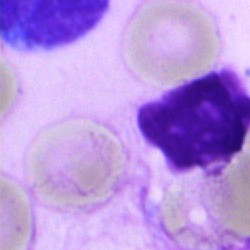
Specimen: bone marrow smear.
Classification: artefact.